40× objective, oil immersion · bone marrow aspirate smear.
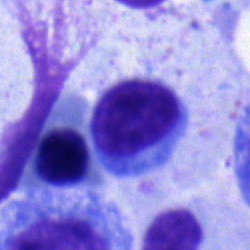

Cell at the center identified as a lymphocyte.